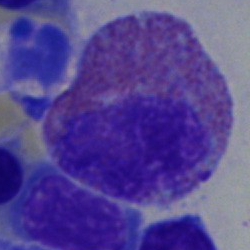 Showing an eosinophilic granulocyte.